Bone marrow aspirate smear.
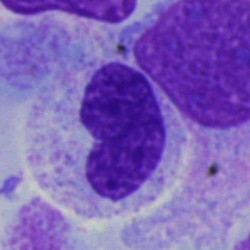Q: Identify the cell.
A: It is a band neutrophil.